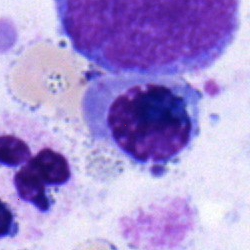 Morphology consistent with an erythroblast.